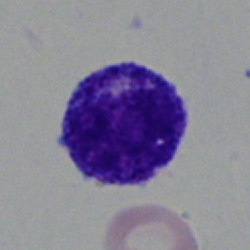
Single-cell crop from a bone marrow smear: myelocyte.